Field centered on one cell · peripheral blood film.
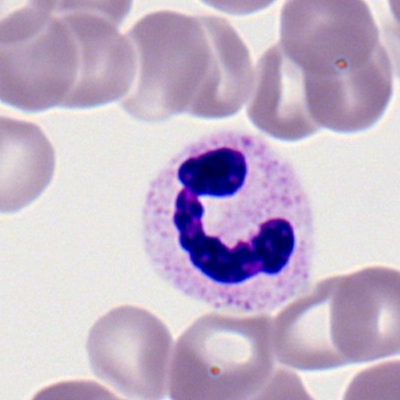

Cell = polymorphonuclear neutrophil.